Bone marrow aspirate smear.
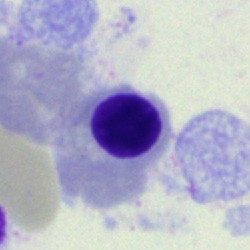

Q: What is the morphological classification of this cell?
A: It is a nucleated red cell.